Bone marrow smear — 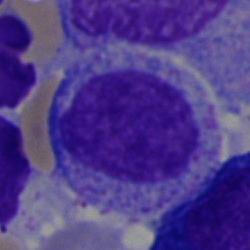 Morphology — promyelocyte.